Field centered on one cell; peripheral blood film; image size 400×400 — 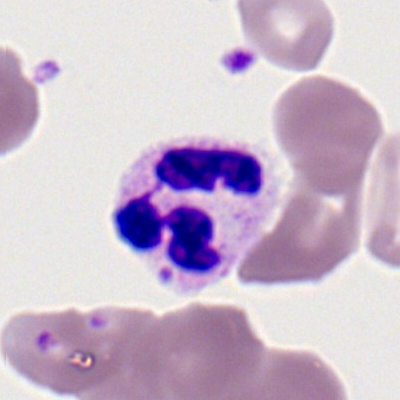

Q: Identify the cell.
A: Polymorphonuclear neutrophil.